Cell of interest centered in the field · bone marrow aspirate smear · Pappenheim-stained
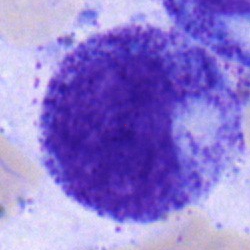 The cell is myelocyte.